Bone marrow aspirate smear; cropped around one cell; 250×250:
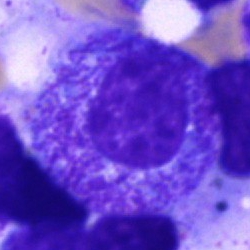 A promyelocyte.